Peripheral blood smear: 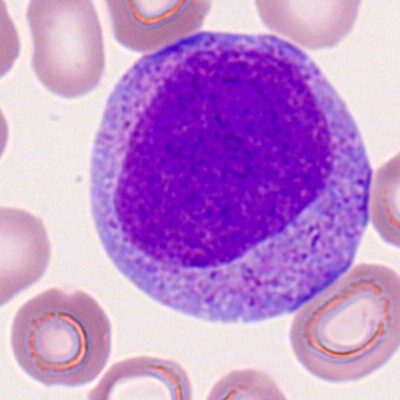 Q: What is the morphological classification of this cell?
A: It is a progranulocyte.